Bone marrow smear — 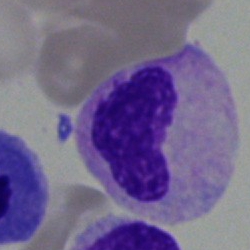

Q: What is the morphological classification of this cell?
A: Stab cell.